Bone marrow aspirate smear:
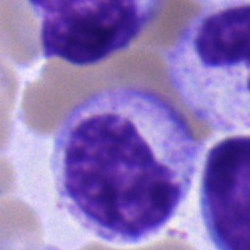Cell — myelocyte.